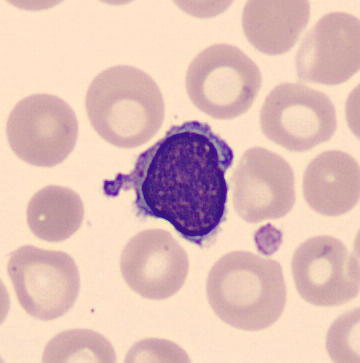{"cell_type": "lymphocyte", "lineage": "lymphoid"}
Image: 360×363 px; peripheral blood film.